Peripheral blood film.
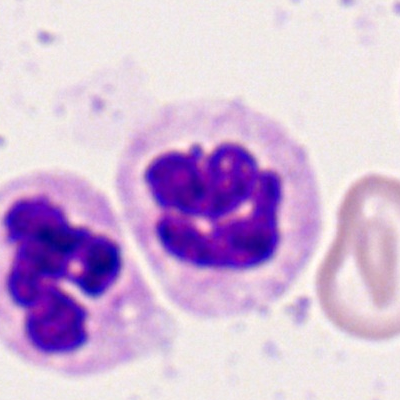

The cell shown is a segmented neutrophil.